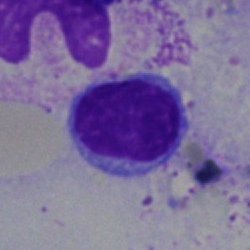The morphological class is lymphocyte.